Bone marrow smear.
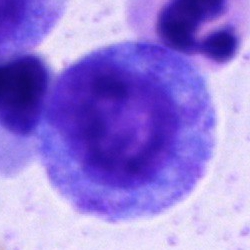Specimen: bone marrow aspirate smear.
Cell: promyelocyte.
Lineage: myeloid.